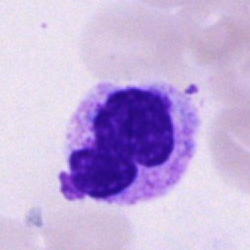Cell = polymorphonuclear neutrophil.